May-Grünwald-Giemsa/Pappenheim stain; bone marrow smear: 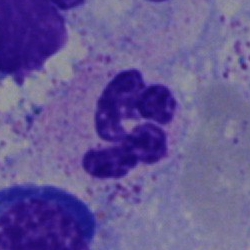
Morphology — polymorphonuclear neutrophil.